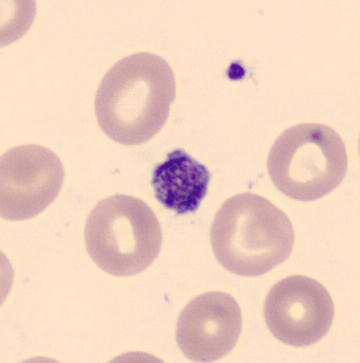The morphological class is platelet (thrombocyte).